Bone marrow aspirate smear: 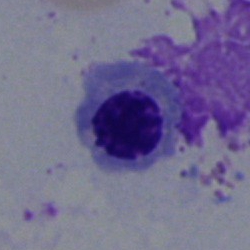
Specimen: bone marrow aspirate smear.
Classification: normoblast.